Bone marrow aspirate smear.
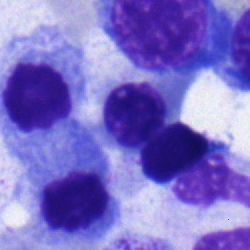

Impression → erythroblast.